Bone marrow aspirate smear
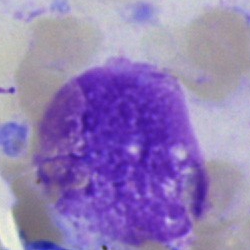Q: What is shown here?
A: It is an artifact.